250×250 px; bone marrow aspirate smear — 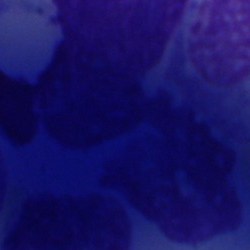
An artifact.